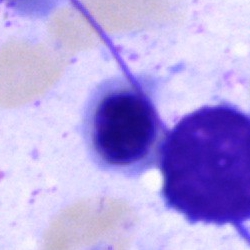Q: Which cell type is shown here?
A: It is a nucleated red blood cell.